Bone marrow smear:
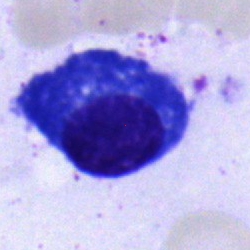

A plasma cell.